Bone marrow aspirate smear; May-Grünwald-Giemsa stain; single-cell crop — 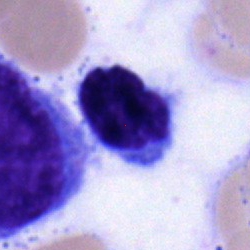

A lymphocyte.